Bone marrow smear.
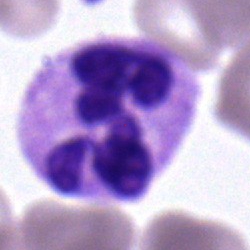Cell type: neutrophil (segmented).